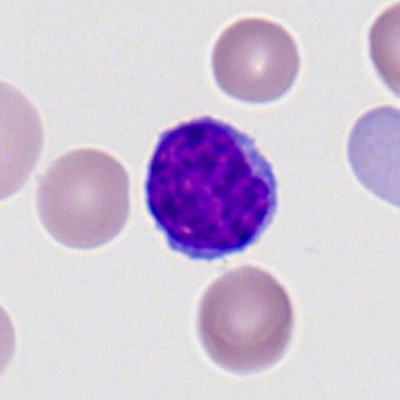
Morphology consistent with a typical lymphocyte.